May-Grünwald-Giemsa/Pappenheim stain; bone marrow aspirate smear.
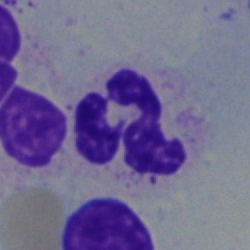
A segmented neutrophil.